Bone marrow smear:
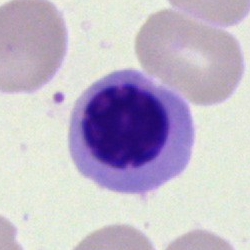 Q: What is the morphological classification of this cell?
A: Erythroblast.